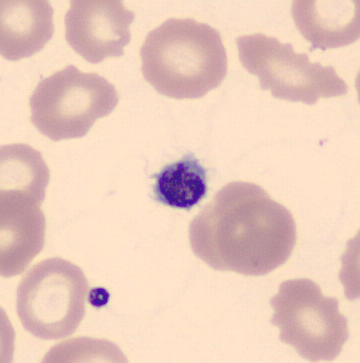 Morphology — thrombocyte.